40× oil immersion. Bone marrow aspirate smear: 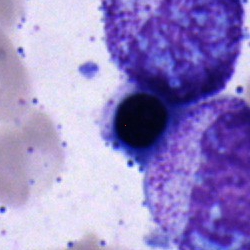 Nucleated red cell.